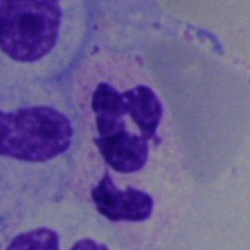
Impression → segmented neutrophil.